Bone marrow smear. Brightfield, 40× oil-immersion objective. May-Grünwald-Giemsa stain:
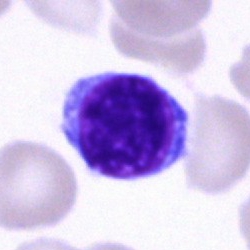

Morphology — lymphocyte.